Peripheral blood smear; single-cell crop
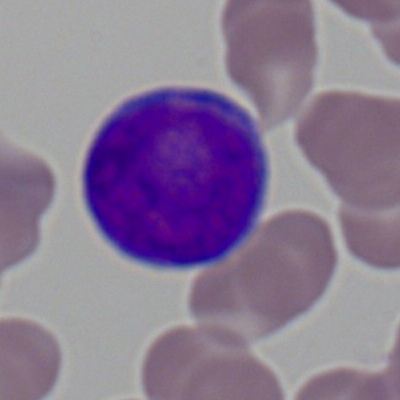The cell shown is a myeloblast.